Brightfield microscopy, 40× oil immersion; bone marrow smear:
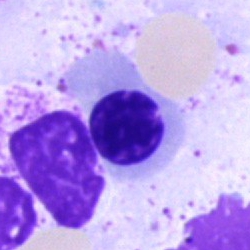 Q: What cell is this?
A: It is a blast.